Bone marrow smear — 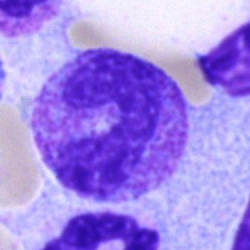Classification = band neutrophil.